Bone marrow aspirate smear. May-Grünwald-Giemsa/Pappenheim stain:
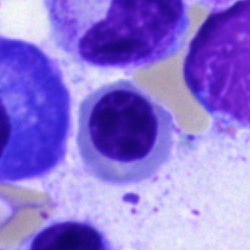 Classification — erythroblast.